Bone marrow aspirate smear · 250×250
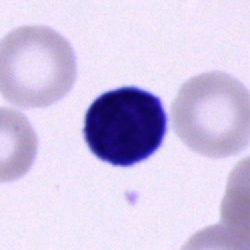 An unidentifiable cell.